Bone marrow smear. Cell of interest centered in the field:
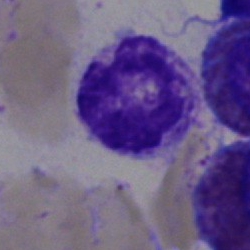

The cell shown is a neutrophil (segmented).